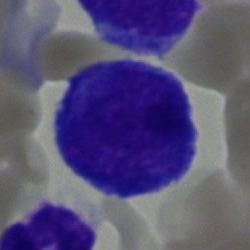Morphological class: blast.